Bone marrow smear. Brightfield, 40× oil-immersion objective:
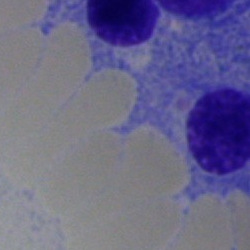
Morphology → unidentifiable cell.